Bone marrow aspirate smear: 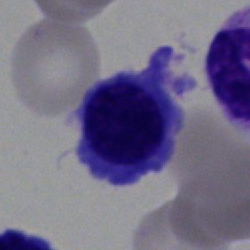
Q: What type of cell is this?
A: This is a nucleated red blood cell.